Bone marrow smear
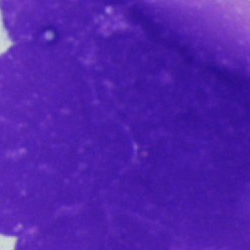
Classification: artefact.